Bone marrow smear: 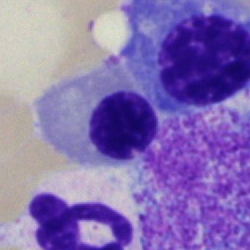 Morphology consistent with a nucleated red blood cell.